May-Grünwald-Giemsa/Pappenheim stain · bone marrow smear.
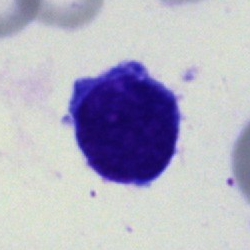
Blast cell.